Bone marrow smear; 40× objective, oil immersion.
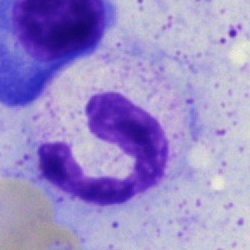 Specimen: bone marrow smear.
Cell type: segmented neutrophil.
Lineage: myeloid.